400×400 px; brightfield, 100× oil-immersion objective; peripheral blood smear — 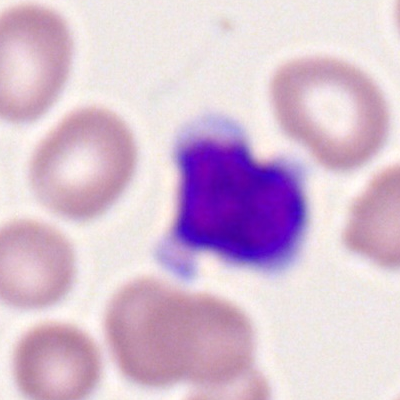

Cell = lymphocyte.